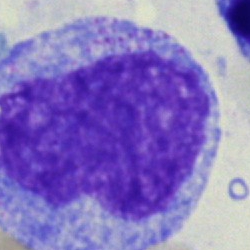 Bone marrow smear showing a promyelocyte.